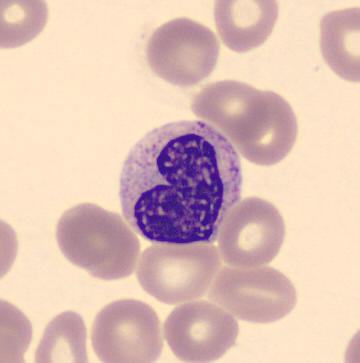
Acquisition: Cropped around one cell; peripheral blood film; automated cell imaging (CellaVision DM96). Impression → metamyelocyte.